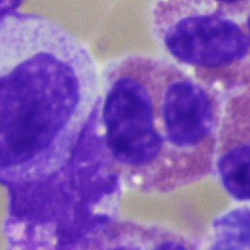
Specimen: bone marrow aspirate smear.
Morphological class: eosinophil.
Lineage: myeloid.